Bone marrow aspirate smear — 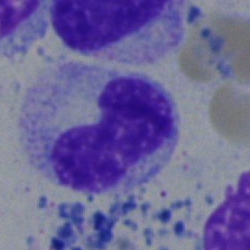

Cell type — stab cell.